250 by 250 pixels. Bone marrow smear — 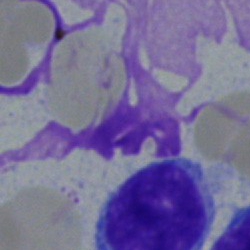
Morphological class: lymphocyte.